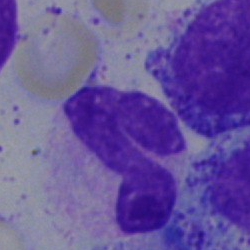
Q: What is the morphological classification of this cell?
A: This is a band-form neutrophil.